Peripheral blood smear · Romanowsky stain · 100× objective, oil immersion
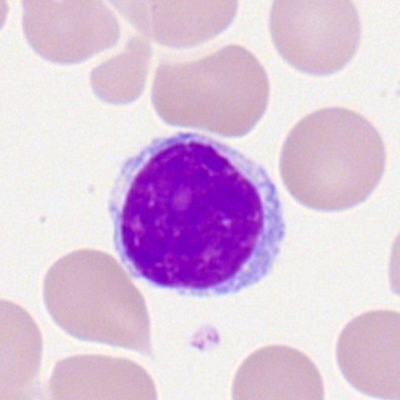
Specimen: peripheral blood film.
Cell: typical lymphocyte.